Brightfield, 40× oil-immersion objective · bone marrow aspirate smear · Pappenheim-stained — 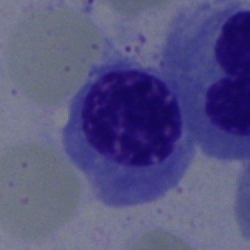
Morphology consistent with a nucleated red cell.